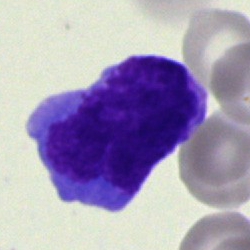

Specimen: bone marrow smear.
Morphological class: blast.